Peripheral blood film
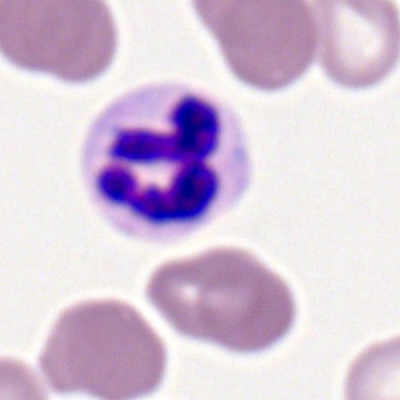 Q: What is shown here?
A: This is a polymorphonuclear neutrophil.